Bone marrow aspirate smear; brightfield microscopy, 40× oil immersion — 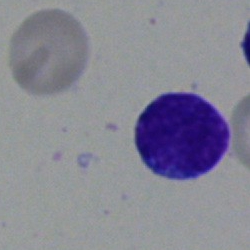Specimen: bone marrow smear.
Cell type: lymphocyte.
Lineage: lymphoid.